Bone marrow aspirate smear; image size 250×250:
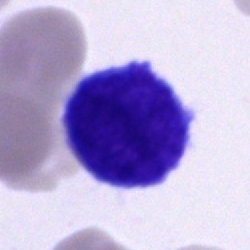

Impression → lymphocyte.